Bone marrow aspirate smear. 250 by 250 pixels. Field centered on one cell — 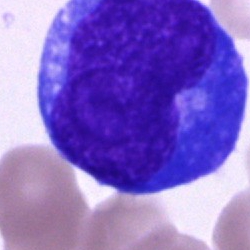This is a blast cell.